Brightfield, 40× oil-immersion objective. Bone marrow smear.
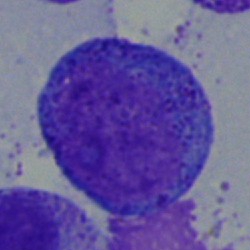 Classification — promyelocyte.